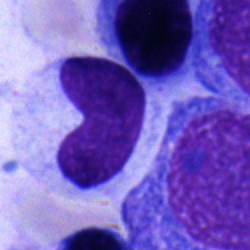
Specimen: bone marrow smear.
Classification: metamyelocyte.
Lineage: myeloid.